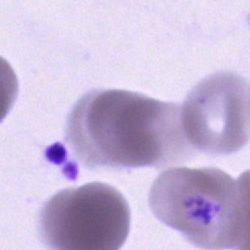
Cell at the center identified as a promyelocyte.